Field centered on one cell · bone marrow smear · 250 by 250 pixels
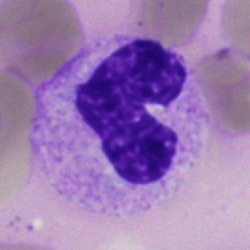Morphology consistent with a stab cell.